Bone marrow smear · 250 by 250 pixels: 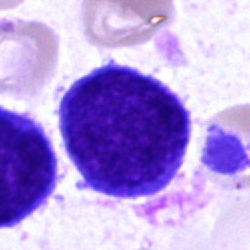 Specimen: bone marrow smear.
Classification: blast cell.